Bone marrow aspirate smear — 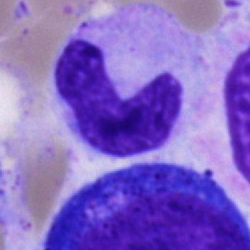Cell = neutrophil (band).